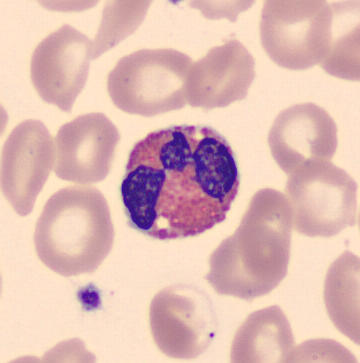

Cell = eosinophil.